Bone marrow smear.
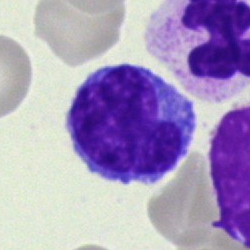 Q: What is the morphological classification of this cell?
A: It is a monocyte.